250 by 250 pixels. Bone marrow smear. May-Grünwald-Giemsa stain:
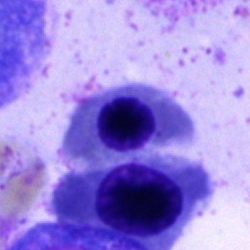 Classification: normoblast.